Brightfield microscopy, 40× oil immersion. Bone marrow smear — 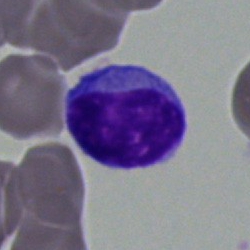
Morphology consistent with a lymphocyte.